250×250 px. Cropped around one cell. Bone marrow aspirate smear — 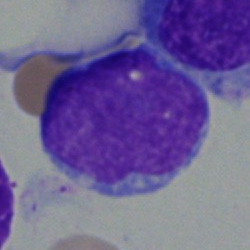This is a blast cell.